Bone marrow aspirate smear. 40× objective, oil immersion:
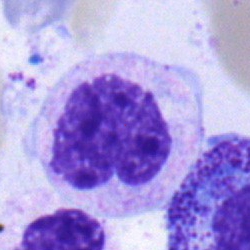{"cell_type": "metamyelocyte"}